Bone marrow aspirate smear.
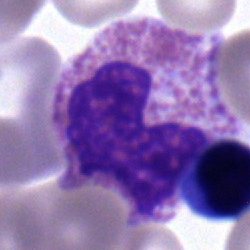
Specimen: bone marrow aspirate smear.
Cell: eosinophil.
Lineage: myeloid.